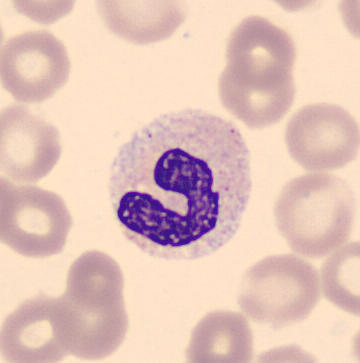 Cell type: band neutrophil.